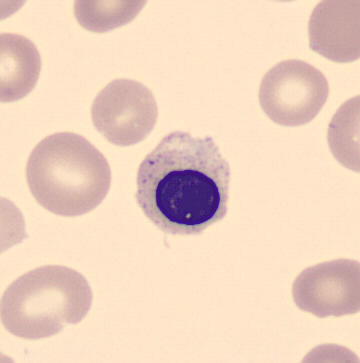 Preparation: Single-cell crop; peripheral blood film.
{"cell_type": "erythroblast"}